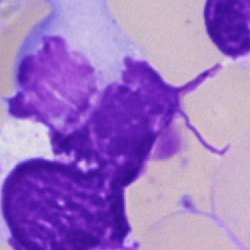
Cell = artifact.